Bone marrow smear — 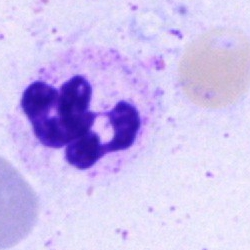

{"cell_type": "polymorphonuclear neutrophil", "lineage": "myeloid"}